Bone marrow smear · brightfield microscopy, 40× oil immersion.
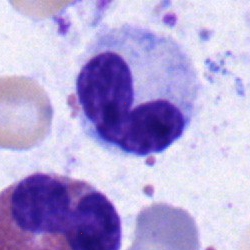

Cell — neutrophil (band).